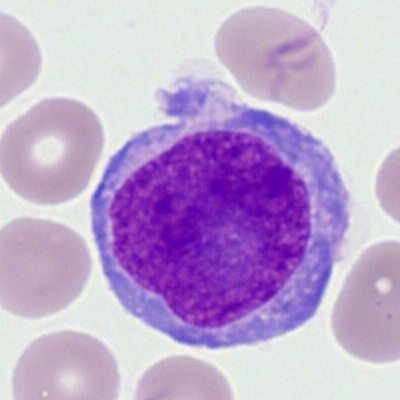A myeloid blast.